Bone marrow aspirate smear:
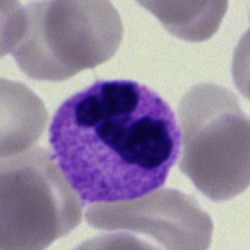

Classification = polymorphonuclear neutrophil.